Bone marrow smear. MGG-stained: 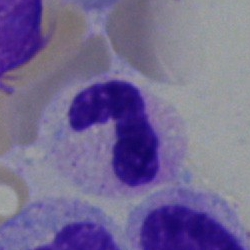
A polymorphonuclear neutrophil.